Bone marrow aspirate smear — 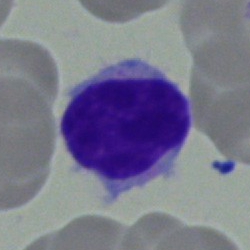
A lymphocyte.